Peripheral blood film — 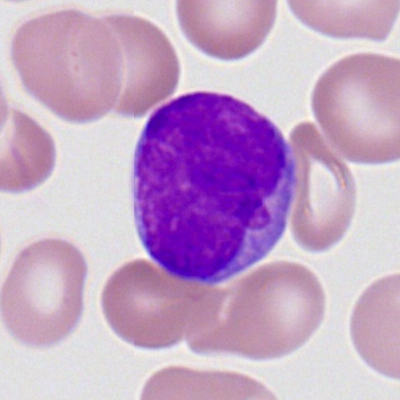 Showing a myeloblast.